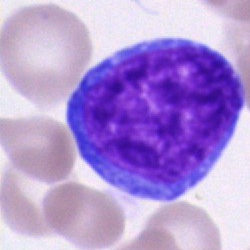
Q: What type of cell is this?
A: It is a blast.